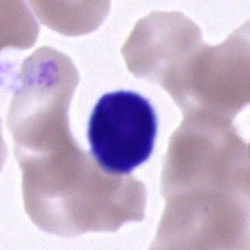
Specimen: bone marrow aspirate smear.
Cell type: lymphocyte.